Bone marrow aspirate smear — 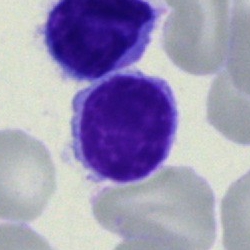The cell is lymphocyte.